Bone marrow smear
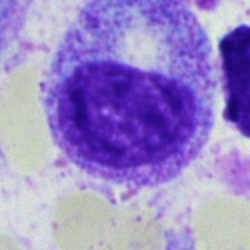Morphology consistent with a promyelocyte.